Pappenheim-stained. Single-cell crop. Bone marrow aspirate smear: 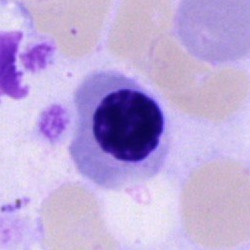 Impression → nucleated red blood cell.